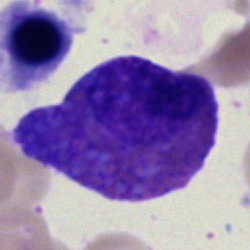

Impression → eosinophil.